Bone marrow aspirate smear.
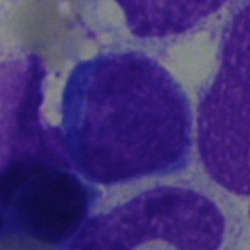
Specimen: bone marrow aspirate smear.
Cell: blast cell.